Bone marrow smear
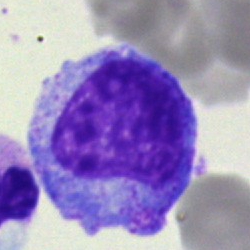 {"cell_type": "promyelocyte", "lineage": "myeloid"}